May-Grünwald-Giemsa/Pappenheim stain; bone marrow aspirate smear — 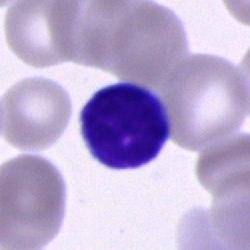
Lymphocyte.